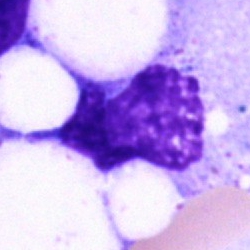

The cell shown is an artifact.